Bone marrow smear: 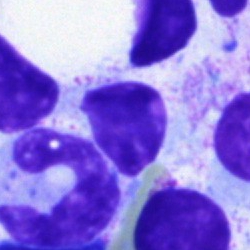An artefact.